Bone marrow aspirate smear — 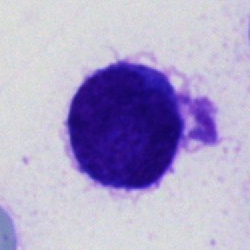Morphology consistent with an unidentifiable cell.